Bone marrow smear
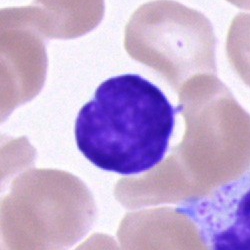Specimen: bone marrow aspirate smear.
Cell type: lymphocyte.